Bone marrow smear.
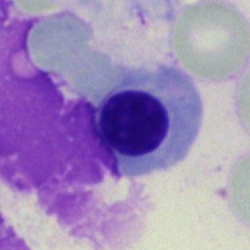 An erythroblast.